Bone marrow aspirate smear:
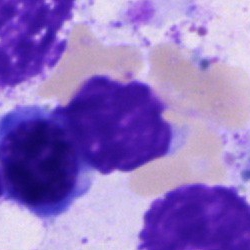

Q: What is shown here?
A: An artifact.